Bone marrow aspirate smear: 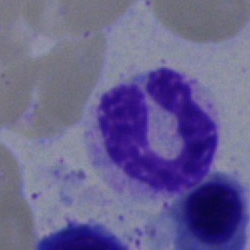 The classification is segmented neutrophil.